40× objective, oil immersion; bone marrow smear; 250×250 px
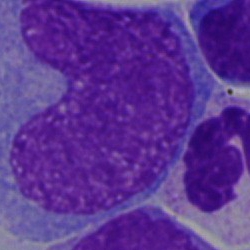

Cell at the center identified as a blast.